Bone marrow smear; brightfield microscopy, 40× oil immersion; 250 by 250 pixels:
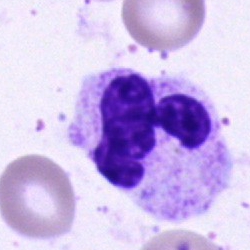 Morphology consistent with a segmented neutrophil.